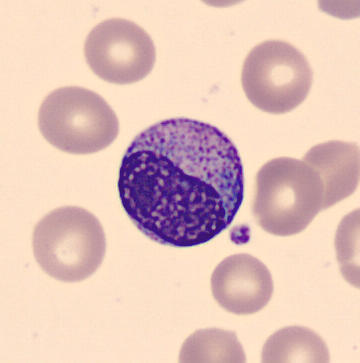
Q: What cell is this?
A: This is a metamyelocyte. Peripheral blood film · CellaVision DM96 digital cell image.